Bone marrow aspirate smear. 250×250:
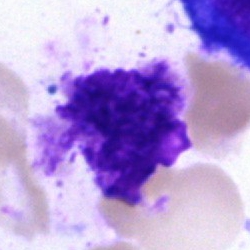Impression → artefact.